Bone marrow aspirate smear
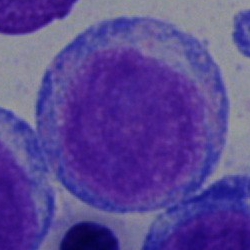
Morphological class: blast.